40× objective, oil immersion. Bone marrow smear. Field centered on one cell:
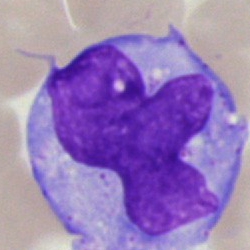

Specimen: bone marrow smear.
Classification: monocyte.
Lineage: myeloid.